Bone marrow aspirate smear · May-Grünwald-Giemsa stain
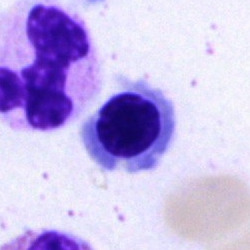

This is a nucleated red cell.